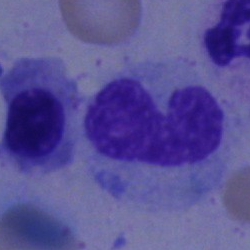

Specimen: bone marrow smear.
Cell type: band-form neutrophil.
Lineage: myeloid.